360×363 px. May-Grünwald-Giemsa-stained. Peripheral blood film — 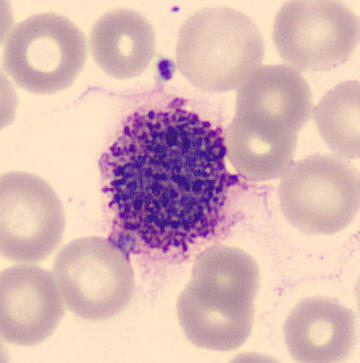

This is a basophilic granulocyte.